Peripheral blood film:
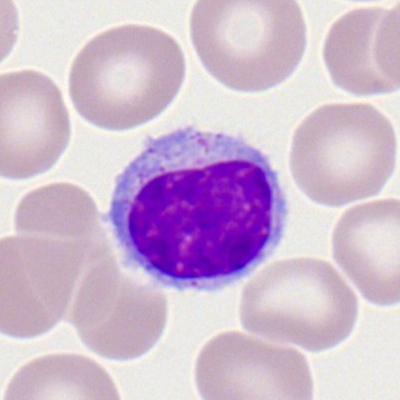 Q: What is the morphological classification of this cell?
A: It is a lymphocyte.